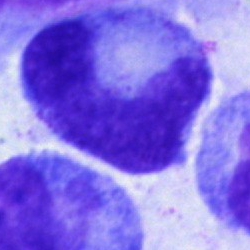
Specimen: bone marrow aspirate smear.
Morphological class: monocyte.
Lineage: myeloid.